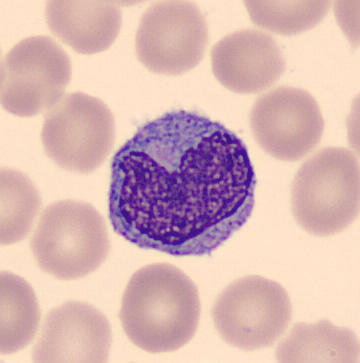Peripheral blood film. Image size 360×363. MGG-stained. This is a monocyte.